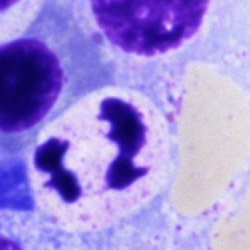
Classification = segmented neutrophil.